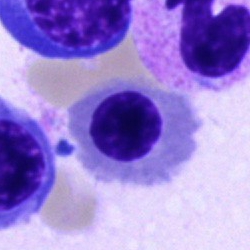 A nucleated red cell.